Cell of interest centered in the field. 40× oil immersion. Bone marrow aspirate smear: 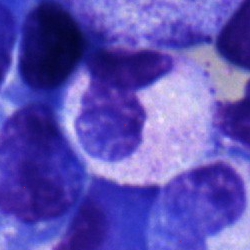
Band-form neutrophil.